Field centered on one cell · 40× oil immersion · bone marrow smear
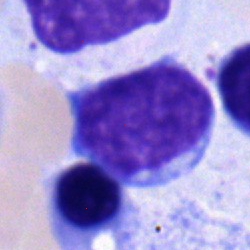
The morphological class is blast.